Bone marrow smear:
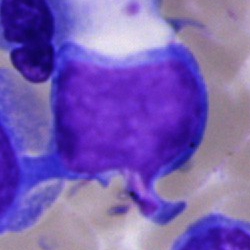Cell = blast cell.